Bone marrow smear · 250×250
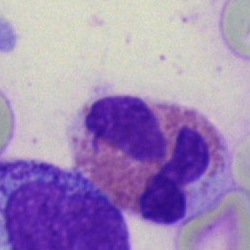 Q: What type of cell is this?
A: This is an eosinophilic granulocyte.